Field centered on one cell · image size 250×250 · bone marrow aspirate smear:
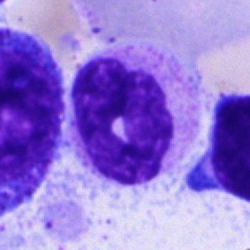 Morphology → polymorphonuclear neutrophil.